Cell of interest centered in the field · peripheral blood smear · 400×400 px — 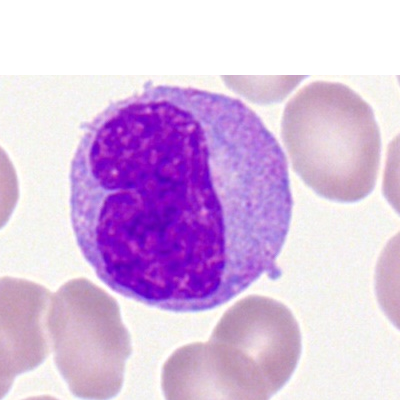 Specimen: peripheral blood film.
Cell: monocyte.
Lineage: myeloid.